40× objective, oil immersion · bone marrow aspirate smear.
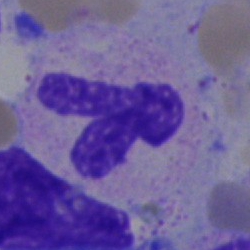 The cell shown is a segmented neutrophil.